Bone marrow smear; field centered on one cell:
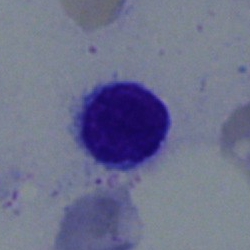Specimen: bone marrow smear.
Cell type: lymphocyte.
Lineage: lymphoid.